Peripheral blood film: 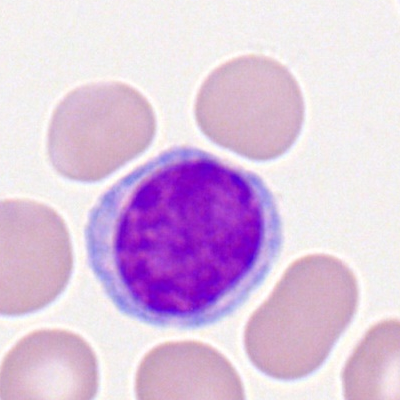
This is a typical lymphocyte.